Bone marrow aspirate smear. May-Grünwald-Giemsa stain.
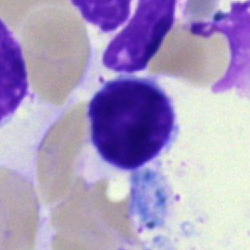
Impression → lymphocyte.